Bone marrow aspirate smear
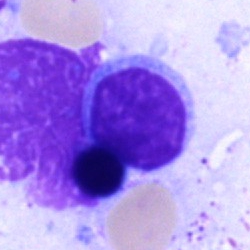Cell: lymphocyte.